Peripheral blood film · 100× oil immersion: 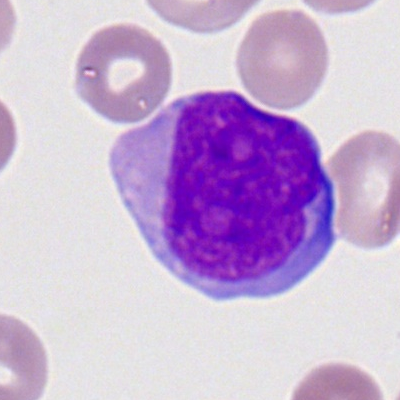
Q: Which cell type is shown here?
A: It is a myeloblast.